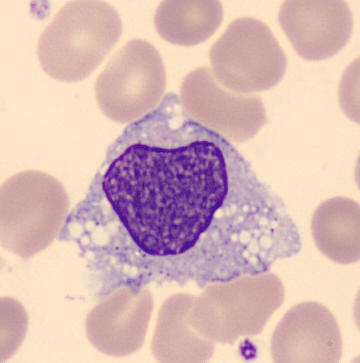

Monocyte.
Peripheral blood film.